Bone marrow aspirate smear — 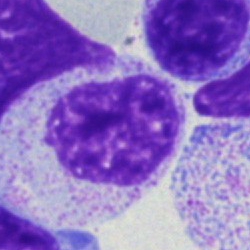

Cell at the center identified as a myelocyte.